Bone marrow smear:
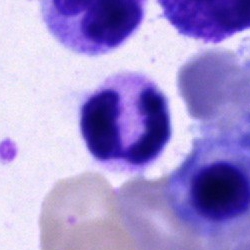

Specimen: bone marrow smear.
Cell type: segmented neutrophil.